Bone marrow aspirate smear. May-Grünwald-Giemsa stain.
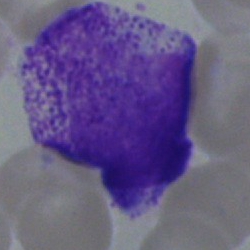
{"cell_type": "myelocyte"}